May-Grünwald-Giemsa/Pappenheim stain. Bone marrow aspirate smear: 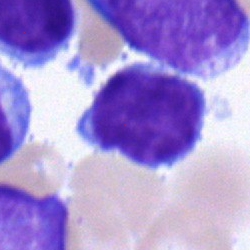 Q: What cell is this?
A: A lymphocyte.